Bone marrow smear
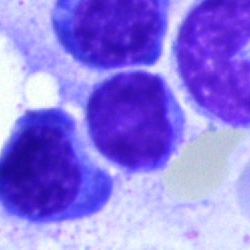
Cell at the center identified as a lymphocyte.